Bone marrow smear — 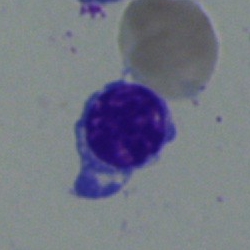

Classification: lymphocyte.